Bone marrow smear — 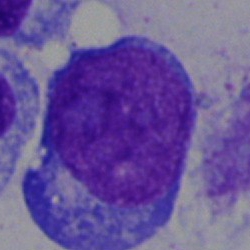

A blast.